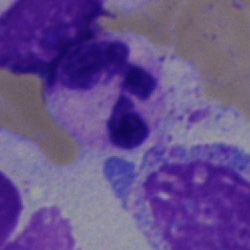
Q: What is the morphological classification of this cell?
A: Polymorphonuclear neutrophil.